Bone marrow smear; cropped around one cell; 250×250 px
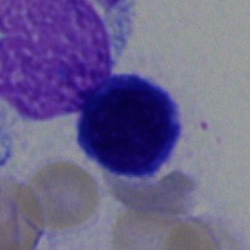 Morphology consistent with a lymphocyte.